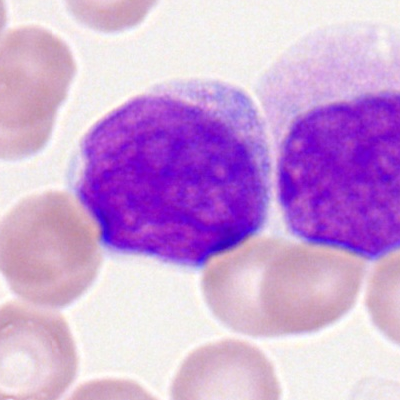

Q: What is the morphological classification of this cell?
A: A myeloblast.